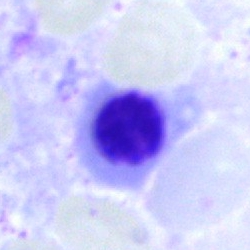Cell = erythroblast.